250×250 px · May-Grünwald-Giemsa stain · bone marrow smear.
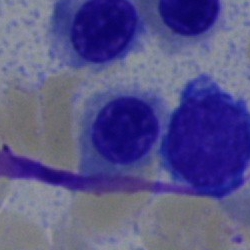
{"cell_type": "erythroblast"}